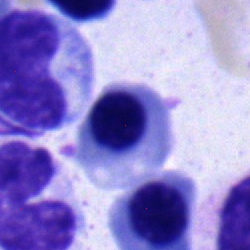 Bone marrow smear showing a normoblast.